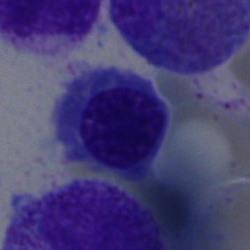

A nucleated red cell.